Cropped around one cell; bone marrow smear; 250×250 px:
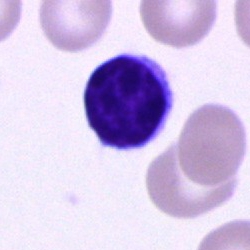

The classification is lymphocyte.